Bone marrow aspirate smear.
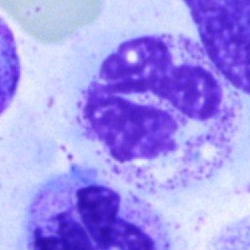
This is a polymorphonuclear neutrophil.